Bone marrow smear. May-Grünwald-Giemsa/Pappenheim stain. Brightfield microscopy, 40× oil immersion.
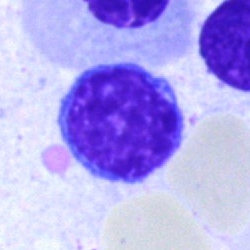Cell type = lymphocyte.